Single-cell crop · peripheral blood smear — 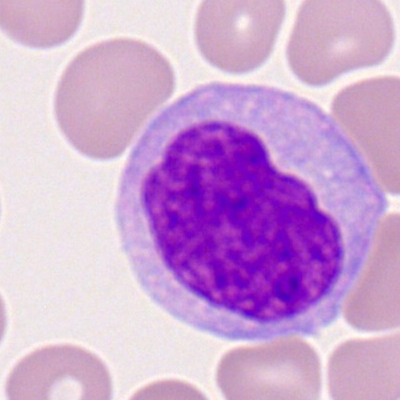 Q: What is the morphological classification of this cell?
A: A monocyte.